Bone marrow smear · 40× oil immersion · 250×250 px:
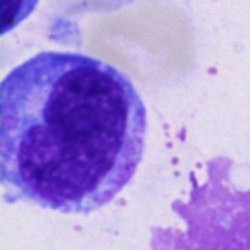Cell type: progranulocyte.